Bone marrow smear.
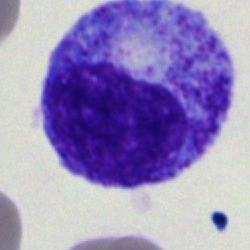Morphology consistent with a promyelocyte.